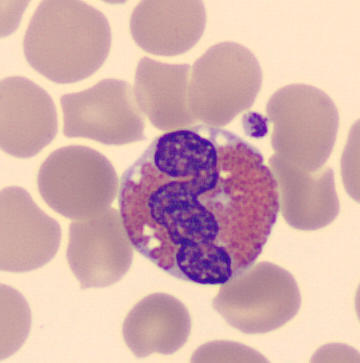Image: Peripheral blood film. Cell type: eosinophilic granulocyte.